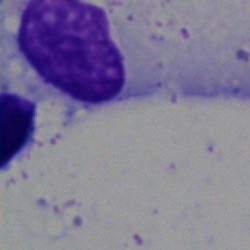 The cell is artifact.